Bone marrow smear:
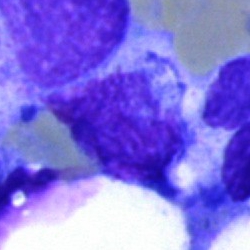
Q: What is shown here?
A: It is an artefact.